Peripheral blood film; image size 360×363
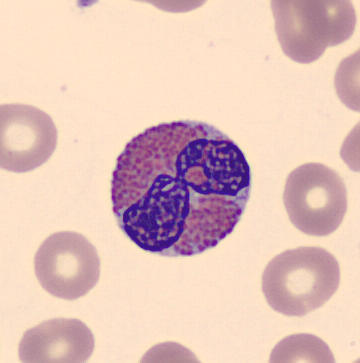 Specimen: peripheral blood film.
Morphological class: eosinophilic granulocyte.